Field centered on one cell; bone marrow aspirate smear:
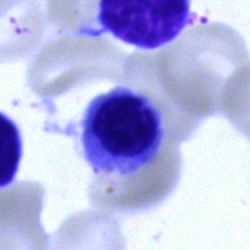 Showing a nucleated red blood cell.